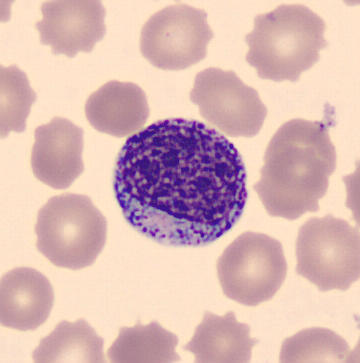

Specimen: peripheral blood film.
Cell type: myelocyte.
Lineage: myeloid.